Bone marrow aspirate smear · brightfield, 40× oil-immersion objective
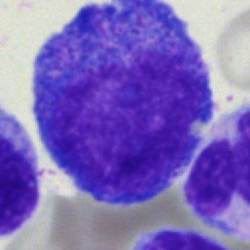 Impression → promyelocyte.